May-Grünwald-Giemsa stain; bone marrow smear; cell of interest centered in the field
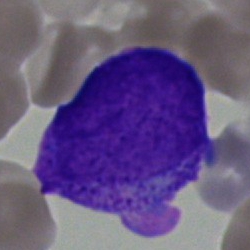

Showing a blast cell.